Bone marrow smear. May-Grünwald-Giemsa/Pappenheim stain:
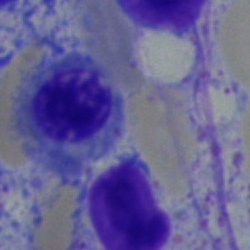

Classification: erythroblast.